Bone marrow aspirate smear
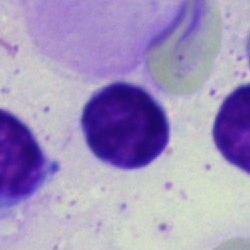 Q: Identify the cell.
A: A lymphocyte.